Peripheral blood film: 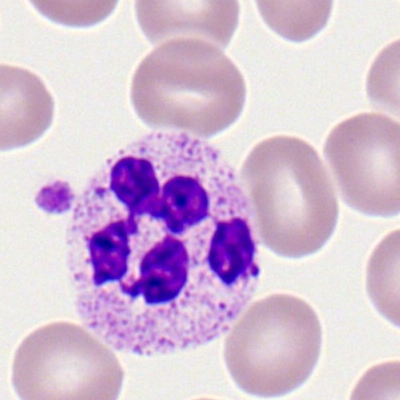
Morphological class = segmented neutrophil.